Bone marrow aspirate smear. May-Grünwald-Giemsa stain. Cropped around one cell.
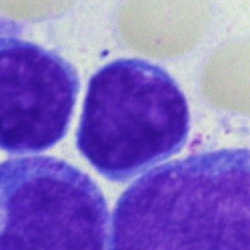Showing a blast cell.